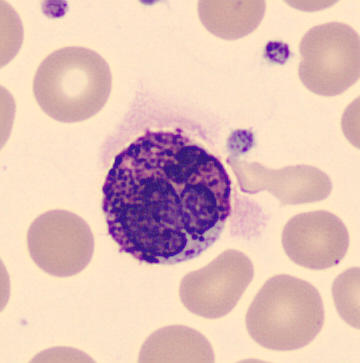Q: What is this?
A: This is a basophilic granulocyte. 360×363. MGG stain. Peripheral blood smear.